Bone marrow smear; 250 by 250 pixels
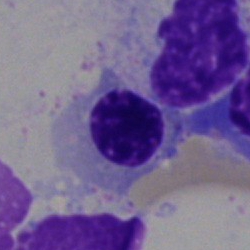
Specimen: bone marrow aspirate smear.
Cell: nucleated red blood cell.
Lineage: erythroid.